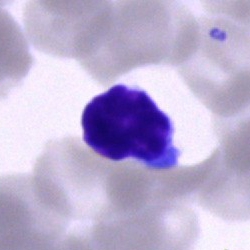 Lymphocyte.